Image size 250×250. Bone marrow smear
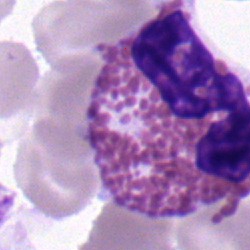 Classification — eosinophil.